Bone marrow aspirate smear — 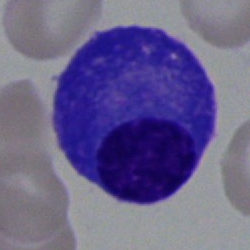
Showing a plasma cell.